Cropped around one cell. Bone marrow aspirate smear
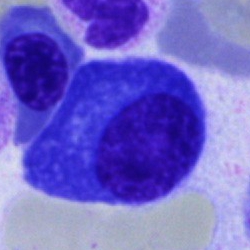

The morphological class is plasma cell.